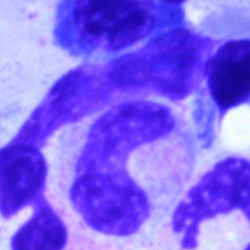
The classification is neutrophil (band).